Bone marrow aspirate smear — 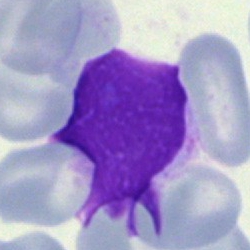

The cell shown is an artefact.